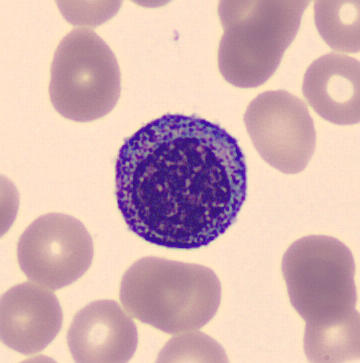

The cell shown is a myelocyte.